Bone marrow smear · 40× objective, oil immersion.
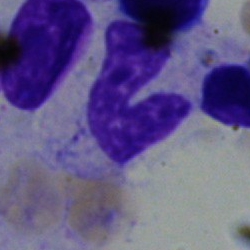

Morphology consistent with a band neutrophil.